Bone marrow aspirate smear.
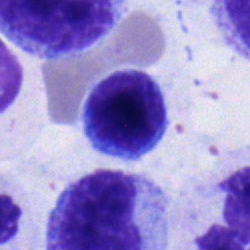
Specimen: bone marrow smear.
Cell type: lymphocyte.
Lineage: lymphoid.